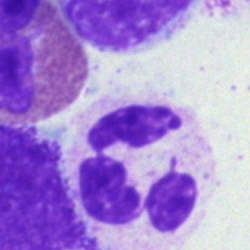Showing a segmented neutrophil.